Peripheral blood film.
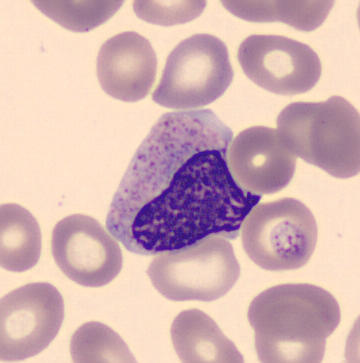 Cell type — metamyelocyte.